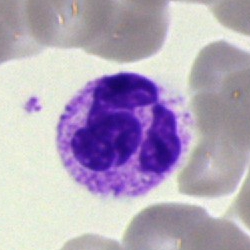

Specimen: bone marrow smear.
Morphological class: neutrophil (segmented).